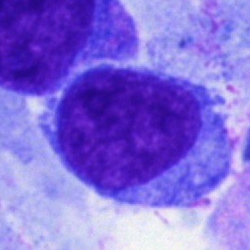A blast.